Image size 250×250. 40× objective, oil immersion. Bone marrow aspirate smear: 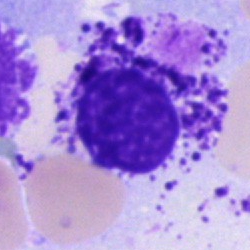 Q: Which cell type is shown here?
A: Unidentifiable cell.